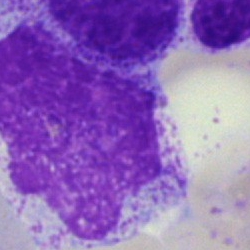 This is an artefact.